Bone marrow aspirate smear · 250 by 250 pixels:
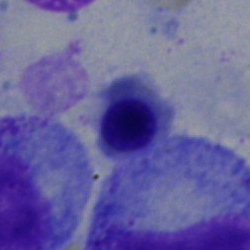Morphology consistent with a normoblast.